Romanowsky stain; peripheral blood smear; M8 digital microscope (Precipoint), 100× oil immersion: 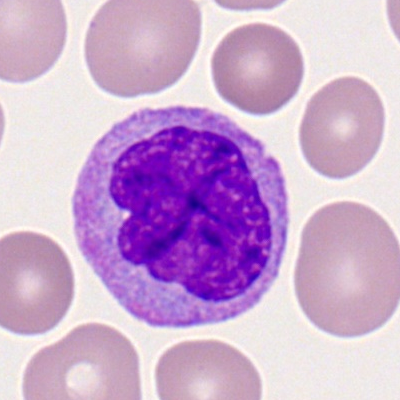 Q: What is the morphological classification of this cell?
A: A monocyte.